Brightfield microscopy, 40× oil immersion · MGG-stained · bone marrow aspirate smear:
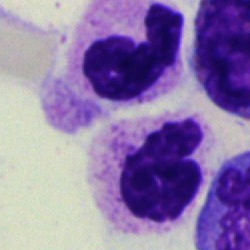 Impression → neutrophil (band).